Bone marrow smear
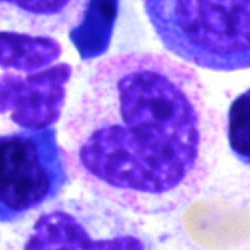{"cell_type": "band neutrophil", "lineage": "myeloid"}